Bone marrow smear
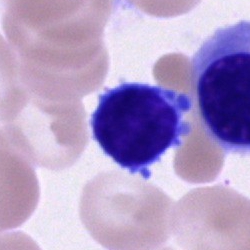 Cell — lymphocyte.